Bone marrow aspirate smear — 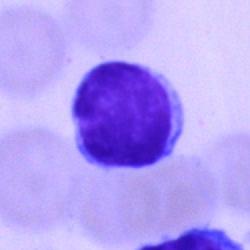 A lymphocyte.